Cropped around one cell · 40× objective, oil immersion · bone marrow aspirate smear:
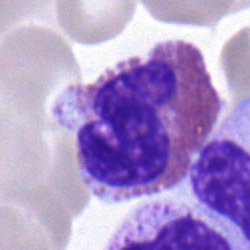
The cell shown is an eosinophil.